Bone marrow aspirate smear — 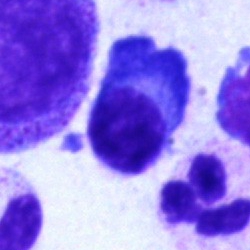 Specimen: bone marrow smear.
Morphological class: plasma cell.